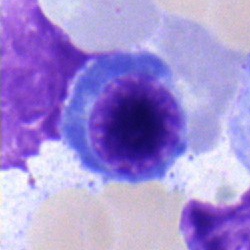Bone marrow aspirate smear, cell at the center — nucleated red cell.